Cell of interest centered in the field; peripheral blood film; M8 digital microscope (Precipoint), 100× oil immersion — 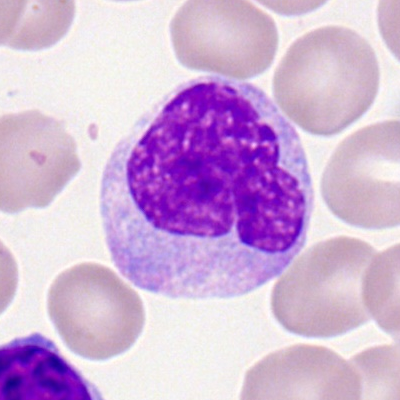 Cell at the center identified as a monocyte.